Single-cell crop · May-Grünwald-Giemsa stain · bone marrow smear
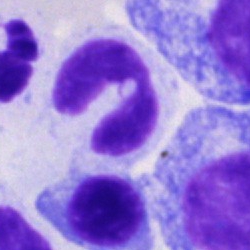

This is a segmented neutrophil.